Bone marrow aspirate smear: 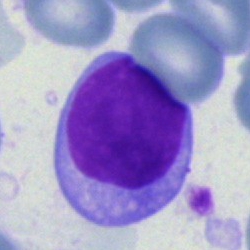

Cell type = lymphocyte.